Bone marrow aspirate smear · May-Grünwald-Giemsa stain:
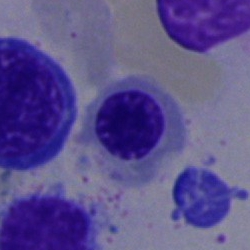
Q: What type of cell is this?
A: A normoblast.